Bone marrow smear — 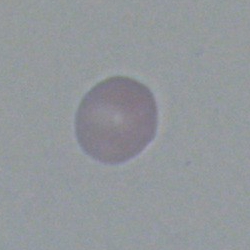 Cell = unidentifiable cell.